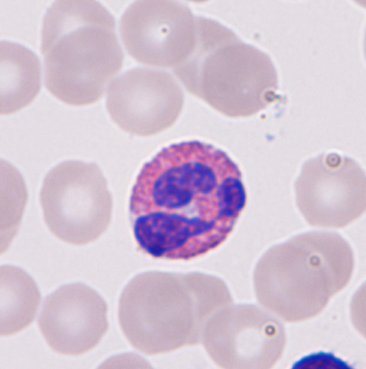
Acquisition: Peripheral blood smear.
The morphological class is eosinophilic granulocyte.